Bone marrow smear.
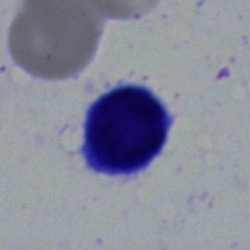
Q: Which cell type is shown here?
A: Lymphocyte.